Bone marrow aspirate smear
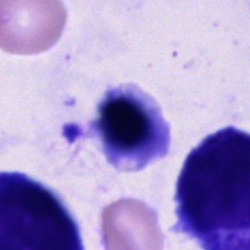

Q: Identify the cell.
A: It is an unidentifiable cell.